Bone marrow aspirate smear; field centered on one cell: 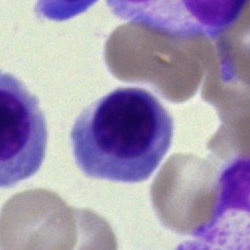Morphology consistent with a normoblast.